Bone marrow smear · field centered on one cell · 40× objective, oil immersion: 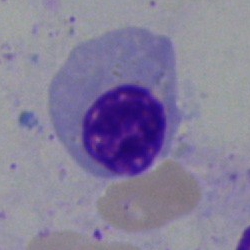
The morphological class is normoblast.